Brightfield, 40× oil-immersion objective. Bone marrow smear. 250×250.
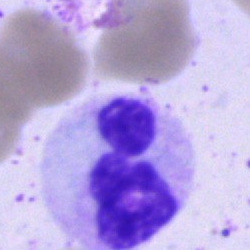Polymorphonuclear neutrophil.